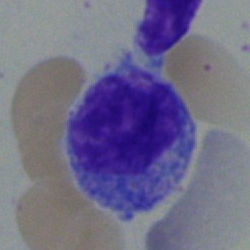 Cell type — myelocyte.